Bone marrow aspirate smear
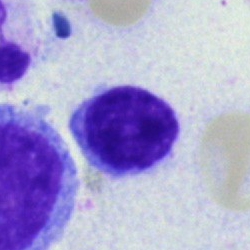
Specimen: bone marrow aspirate smear.
Cell: lymphocyte.